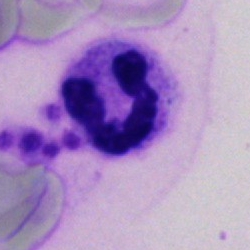A polymorphonuclear neutrophil.